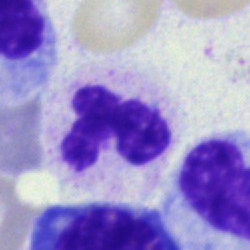Specimen: bone marrow aspirate smear.
Classification: polymorphonuclear neutrophil.